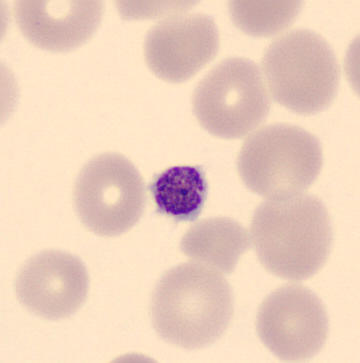 Acquisition: Peripheral blood smear. Image size 360×363. The classification is thrombocyte.